Romanowsky stain. Peripheral blood smear
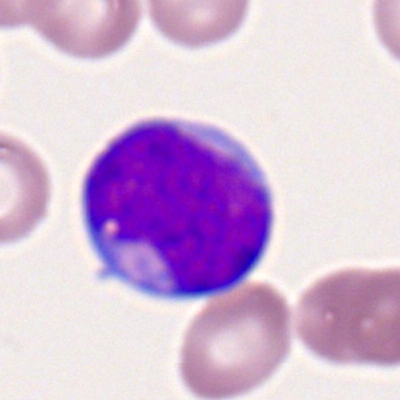Cell: myeloid blast.